Bone marrow smear.
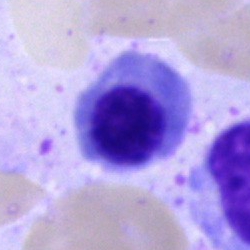

Morphology consistent with an erythroblast.